Cell of interest centered in the field. Bone marrow smear
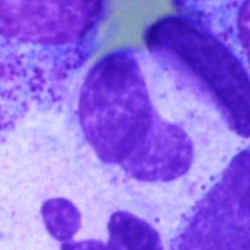Band neutrophil.